Bone marrow smear.
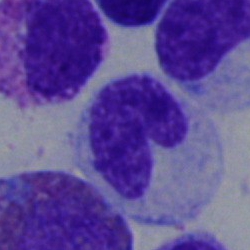
Specimen: bone marrow smear.
Morphological class: band-form neutrophil.
Lineage: myeloid.